Peripheral blood film — 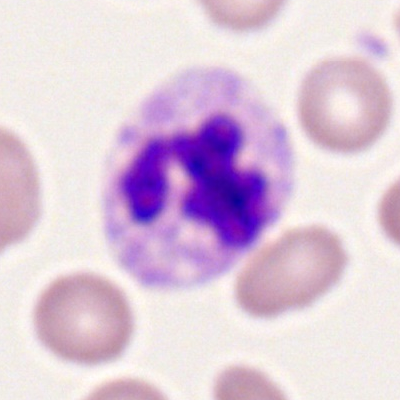
This is a neutrophil (segmented).